Peripheral blood smear — 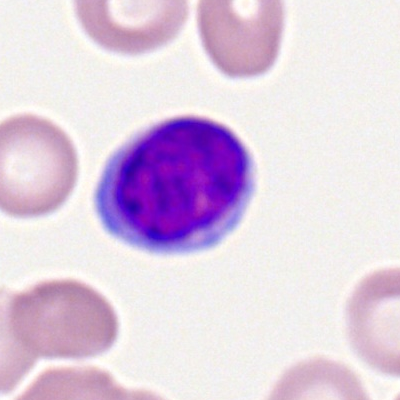
Morphology consistent with a typical lymphocyte.